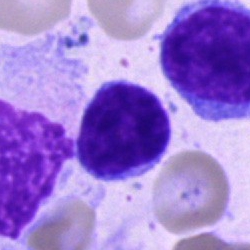
Cell at the center identified as a lymphocyte.